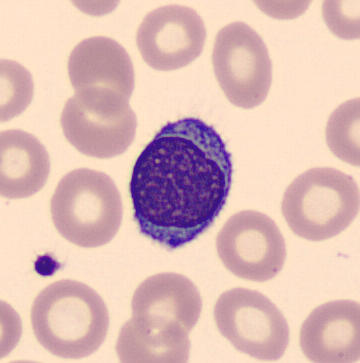 Specimen: peripheral blood smear.
Classification: lymphocyte.
Lineage: lymphoid.